May-Grünwald-Giemsa/Pappenheim stain. Bone marrow aspirate smear. Cell of interest centered in the field.
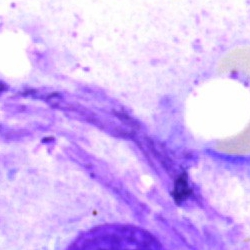The cell shown is an artefact.